Bone marrow smear. 40× objective, oil immersion:
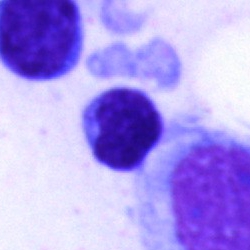

Specimen: bone marrow smear.
Cell: lymphocyte.